Bone marrow smear: 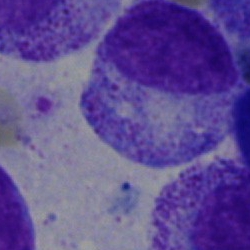Q: Identify the cell.
A: It is a myelocyte.